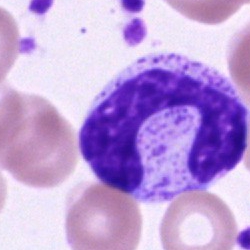

Specimen: bone marrow smear.
Cell type: band-form neutrophil.
Lineage: myeloid.